Bone marrow smear. Pappenheim-stained. 40× oil immersion: 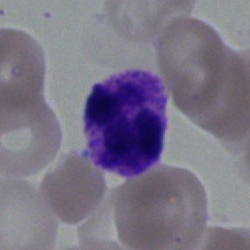 Cell type = segmented neutrophil.